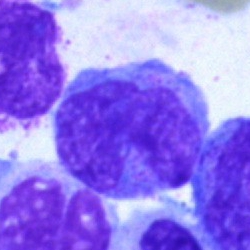

Morphology consistent with a monocyte.